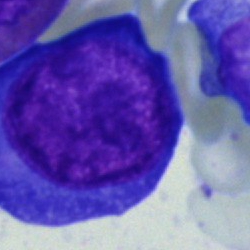
A proerythroblast on a bone marrow smear.